Bone marrow smear:
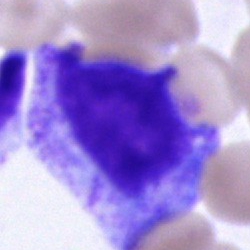
Specimen: bone marrow smear.
Morphological class: progranulocyte.
Lineage: myeloid.